Romanowsky-stained · peripheral blood smear — 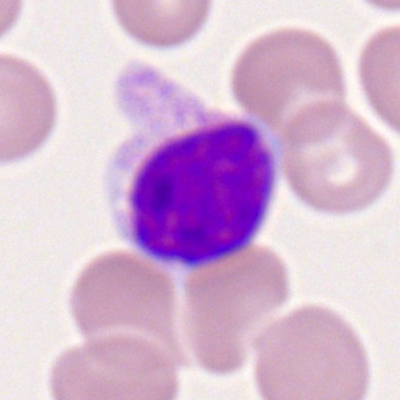Classification = typical lymphocyte.